Bone marrow aspirate smear — 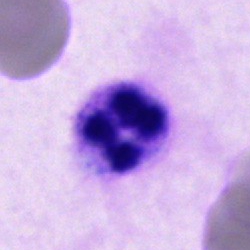Impression — segmented neutrophil.